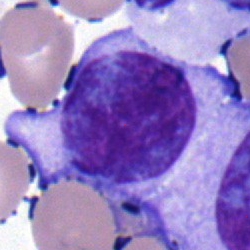

Q: Which cell type is shown here?
A: Lymphocyte.